Bone marrow aspirate smear.
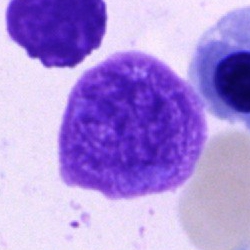 Showing an artefact.